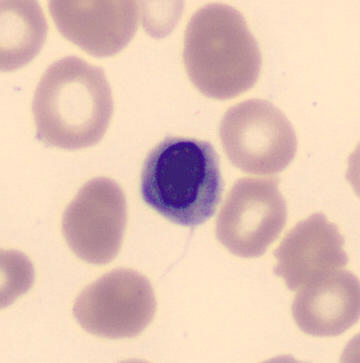The morphological class is normoblast.